250×250; bone marrow smear — 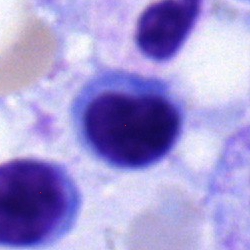
The cell shown is a lymphocyte.